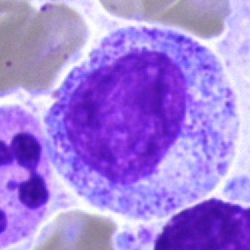
Single-cell crop from a bone marrow smear: promyelocyte.